Bone marrow aspirate smear:
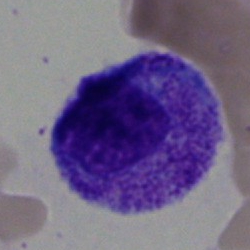

Q: Which cell type is shown here?
A: Myelocyte.